May-Grünwald-Giemsa stain. 250×250 px. Bone marrow smear — 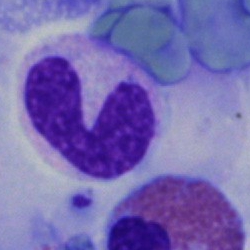

Morphology consistent with a neutrophil (segmented).